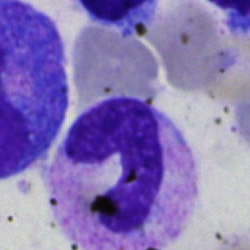
Bone marrow aspirate smear, cell at the center — stab cell.